40× oil immersion · bone marrow smear · 250 by 250 pixels — 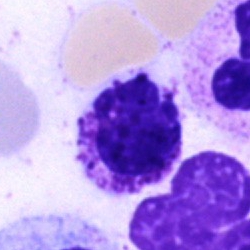 A basophilic granulocyte.